May-Grünwald-Giemsa/Pappenheim stain · bone marrow aspirate smear.
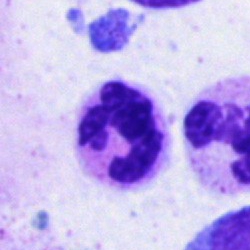

Cell type — segmented neutrophil.